Pappenheim-stained; bone marrow smear — 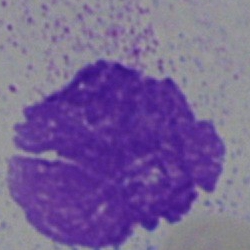 {"cell_type": "artifact"}